Bone marrow aspirate smear: 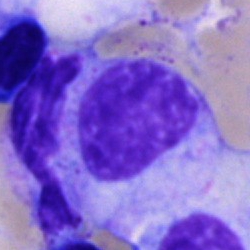Morphology consistent with a myelocyte.